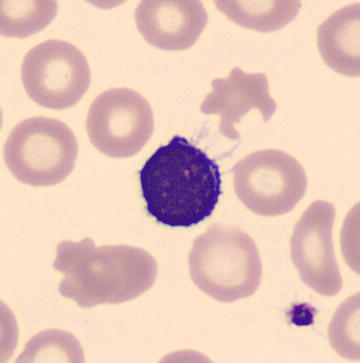 Cell at the center identified as a lymphocyte.